Brightfield microscopy, 40× oil immersion. Bone marrow aspirate smear: 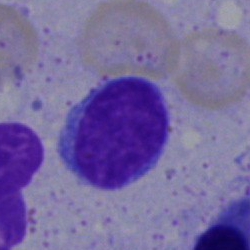

Q: What cell is this?
A: Lymphocyte.